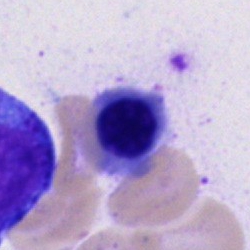

Bone marrow smear showing a nucleated red cell.